Bone marrow aspirate smear — 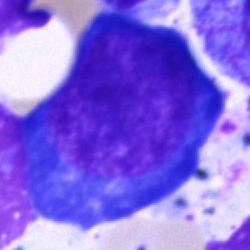Cell type = proerythroblast.